Peripheral blood smear; cell of interest centered in the field:
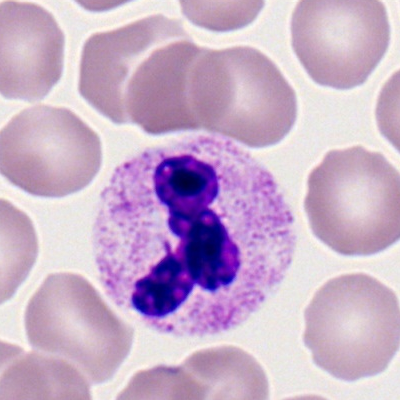
The morphological class is neutrophil (segmented).